May-Grünwald-Giemsa stain; 40× objective, oil immersion; bone marrow smear.
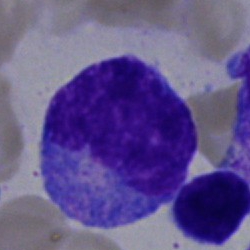 Morphology consistent with a promyelocyte.